Bone marrow smear:
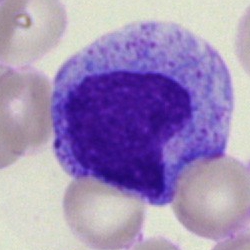 A metamyelocyte.